40× objective, oil immersion; bone marrow aspirate smear; 250×250 px
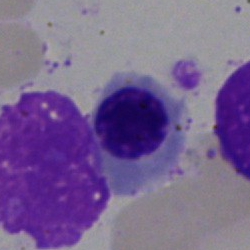

Morphological class = nucleated red cell.